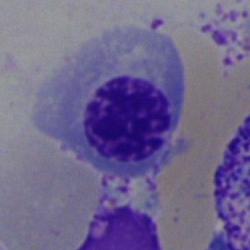
A nucleated red blood cell.